Cell of interest centered in the field; MGG-stained; bone marrow aspirate smear.
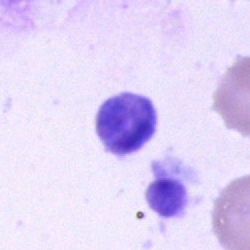
The morphological class is artefact.